Bone marrow smear:
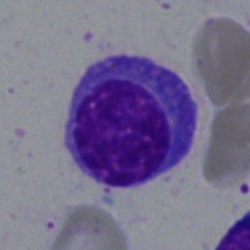
Plasmacyte.